Peripheral blood film.
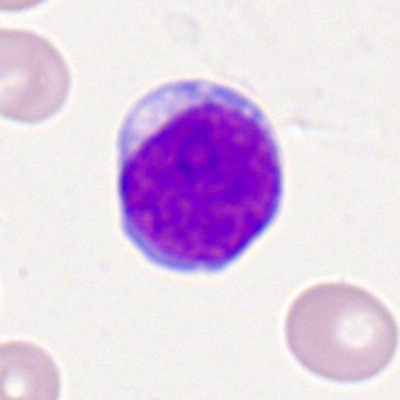

Cell type: typical lymphocyte.